Bone marrow smear — 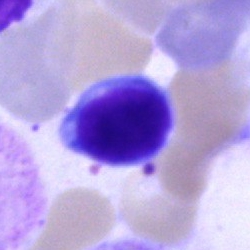Q: What is shown here?
A: It is a lymphocyte.